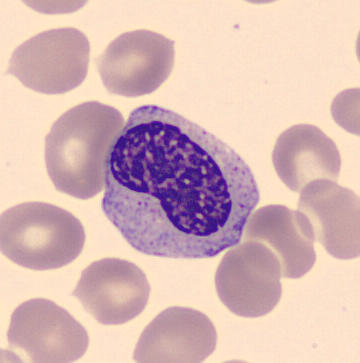

Identified as a metamyelocyte.